Pappenheim-stained; brightfield microscopy, 40× oil immersion; bone marrow smear:
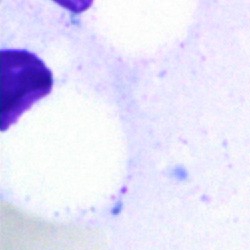
The cell shown is an artifact.